Bone marrow aspirate smear; cell of interest centered in the field:
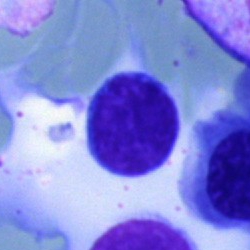

This is a lymphocyte.